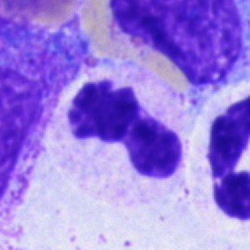
A neutrophil (segmented) on a bone marrow smear.